Bone marrow smear:
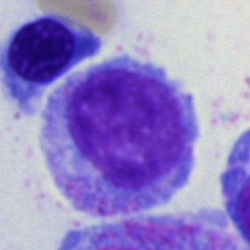
This is a promyelocyte.